Cell of interest centered in the field. Bone marrow smear: 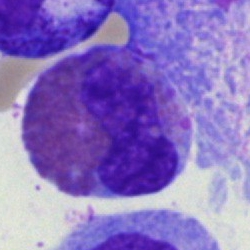 The morphological class is eosinophil.